Bone marrow aspirate smear.
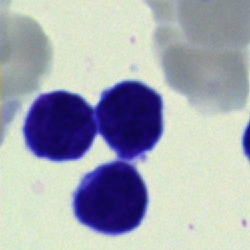

Cell: lymphocyte.